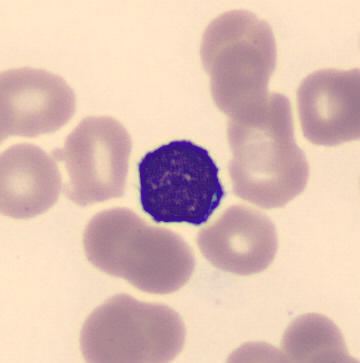 Cell — lymphocyte. Image: Peripheral blood smear · automated cell imaging (CellaVision DM96) · May Grünwald-Giemsa stain.